Bone marrow aspirate smear
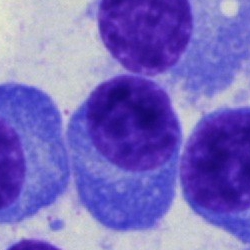
The cell type is plasmacyte.